Bone marrow aspirate smear — 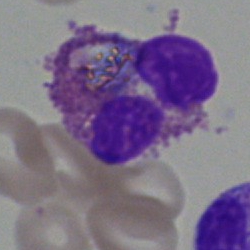Q: What is shown here?
A: An eosinophil.